Cropped around one cell; 40× objective, oil immersion; bone marrow smear
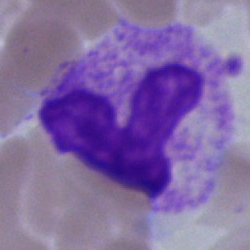
Specimen: bone marrow aspirate smear.
Morphological class: polymorphonuclear neutrophil.